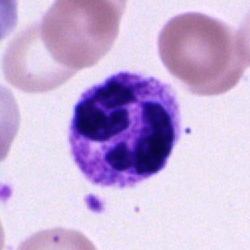 Morphology consistent with a polymorphonuclear neutrophil.